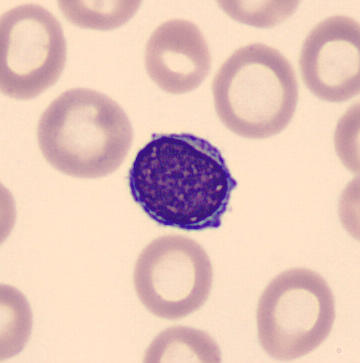

Specimen: peripheral blood smear.
Morphological class: lymphocyte.
Lineage: lymphoid.

Acquisition: 360 by 363 pixels.